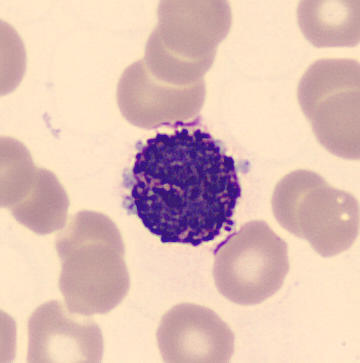 May-Grünwald-Giemsa-stained. Peripheral blood film.

Showing a basophil.